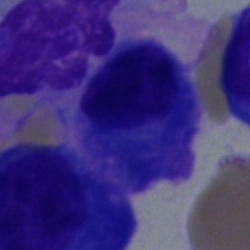Q: What is shown here?
A: It is a plasma cell.